Bone marrow aspirate smear — 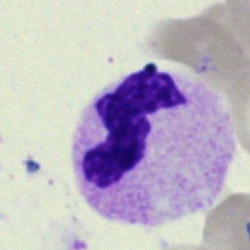 Cell — segmented neutrophil.